Bone marrow smear. 40× objective, oil immersion
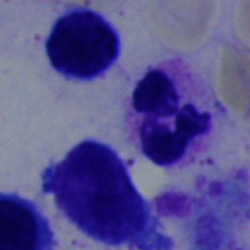

Cell type: polymorphonuclear neutrophil.